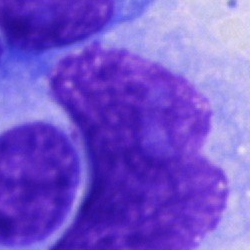
The classification is artifact.